Bone marrow smear — 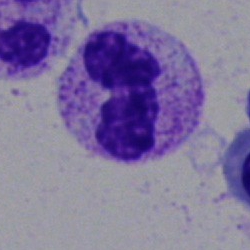

Q: What type of cell is this?
A: It is a neutrophil (segmented).